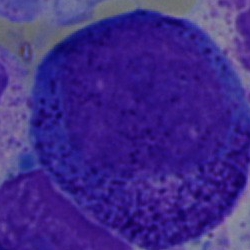
The cell shown is a promyelocyte.